Peripheral blood film. Romanowsky-stained. Cropped around one cell: 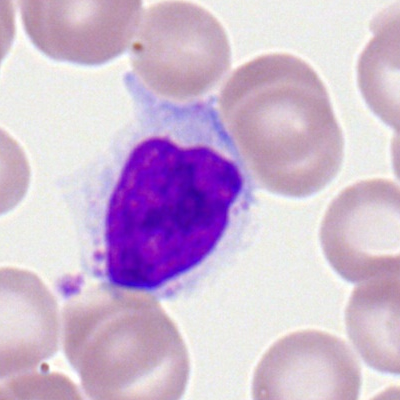

Morphology consistent with a typical lymphocyte.